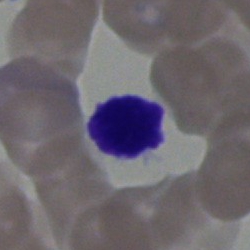
Cell type: hairy cell.